Bone marrow aspirate smear: 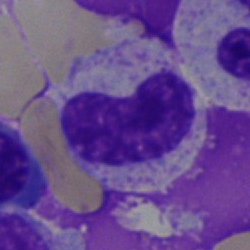 Showing a metamyelocyte.